Image size 250×250 · bone marrow smear — 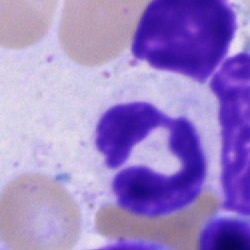 The classification is segmented neutrophil.